Bone marrow smear · Pappenheim-stained
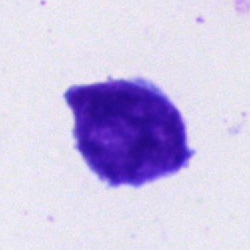

Q: What type of cell is this?
A: Lymphocyte.